Peripheral blood smear
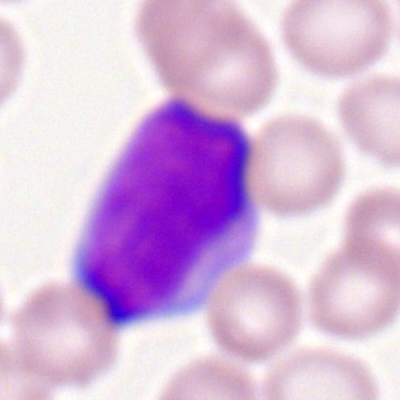

This is a myeloblast.